Bone marrow smear
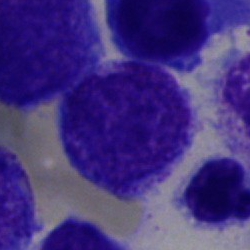
The cell shown is a blast.